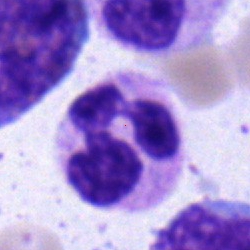Morphology consistent with a polymorphonuclear neutrophil.